Bone marrow aspirate smear:
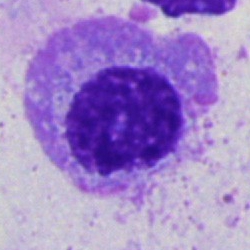Q: Identify the cell.
A: It is a plasmacyte.